Single-cell crop · peripheral blood smear: 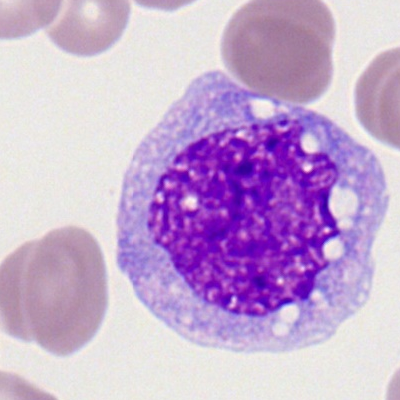 Specimen: peripheral blood film.
Cell type: monocyte.
Lineage: myeloid.